Pappenheim-stained · bone marrow aspirate smear
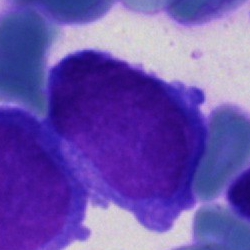 Cell: blast.